Bone marrow aspirate smear
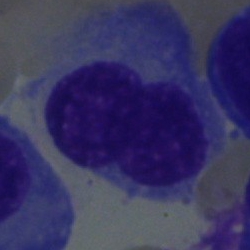Q: What is shown here?
A: It is a plasmacyte.